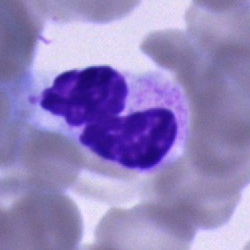

Cell = polymorphonuclear neutrophil.